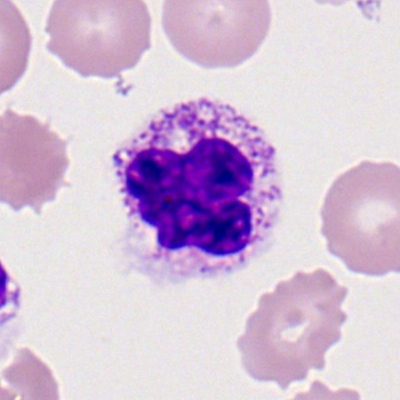
A polymorphonuclear neutrophil.